Bone marrow aspirate smear. Image size 250×250. Pappenheim-stained
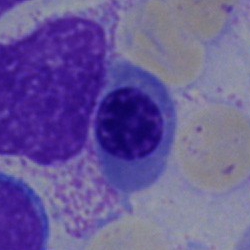Specimen: bone marrow smear.
Cell type: nucleated red blood cell.
Lineage: erythroid.